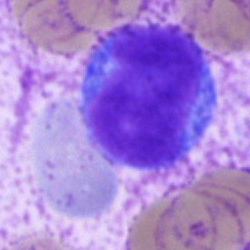Q: What is shown here?
A: Blast.